Bone marrow smear
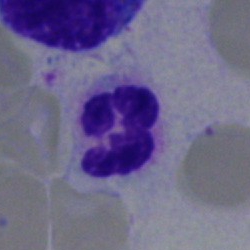

A neutrophil (segmented).